Bone marrow smear · 40× oil immersion
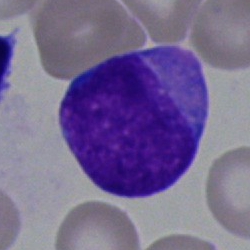

Morphological class — blast cell.